40× oil immersion · Pappenheim-stained · bone marrow aspirate smear:
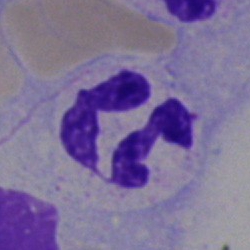 Cell at the center identified as a neutrophil (segmented).